Bone marrow aspirate smear · cropped around one cell · 250 by 250 pixels
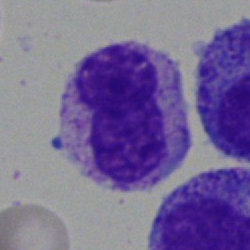

Morphology — neutrophil (band).